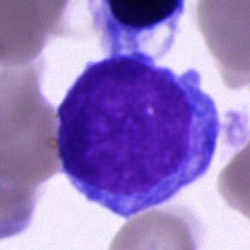 Classification: blast.